Cell of interest centered in the field · bone marrow aspirate smear: 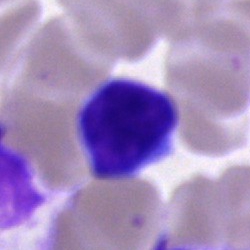The cell shown is an artefact.